Bone marrow aspirate smear; image size 250×250:
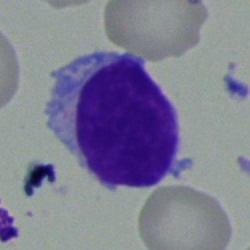
Specimen: bone marrow smear.
Cell type: lymphocyte.